250×250 px · 40× objective, oil immersion · bone marrow smear:
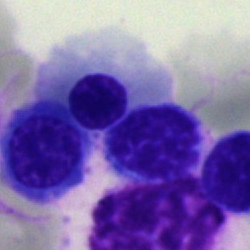 Morphological class: erythroblast.